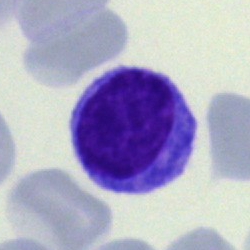 A lymphocyte on a bone marrow smear.